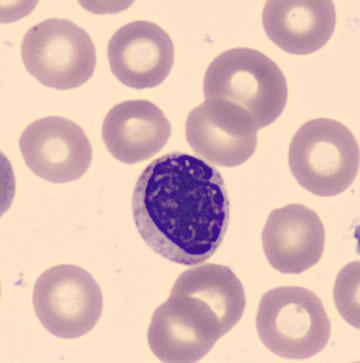
Morphological class: metamyelocyte. Peripheral blood smear.